Bone marrow smear · single-cell crop:
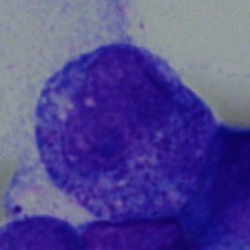 Cell type — promyelocyte.